Bone marrow aspirate smear · image size 250×250 — 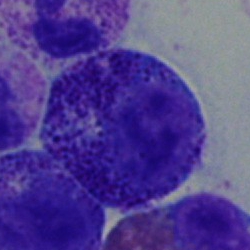 A myelocyte.